Bone marrow smear.
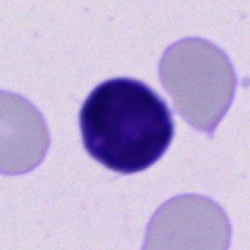 A lymphocyte.